Bone marrow aspirate smear
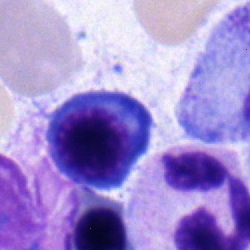
Showing a normoblast.